Peripheral blood film — 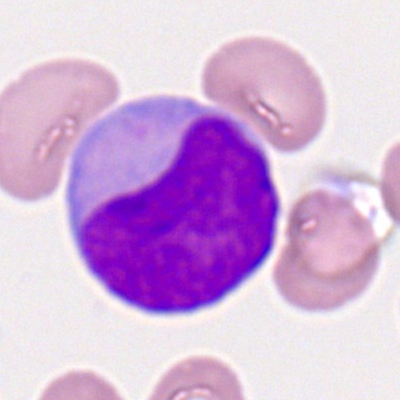Impression — myeloblast.